Bone marrow smear; 40× oil immersion.
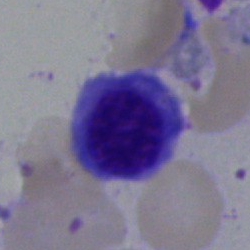
Morphological class: nucleated red blood cell.